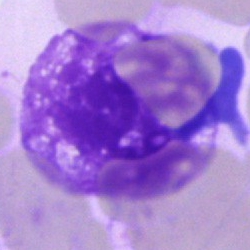 Showing an artefact.